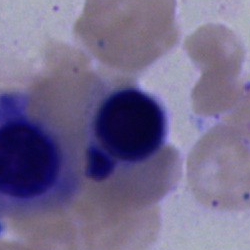 A normoblast.